Peripheral blood smear — 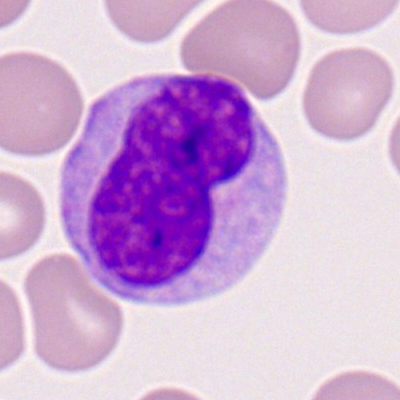

Cell type — monocyte.